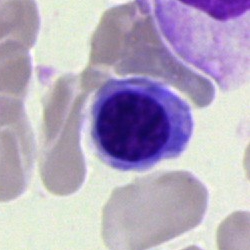Morphology → nucleated red blood cell.